Bone marrow aspirate smear. Field centered on one cell:
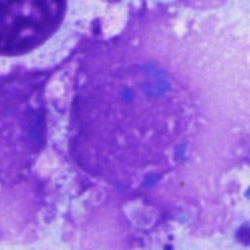

Morphological class: artefact.